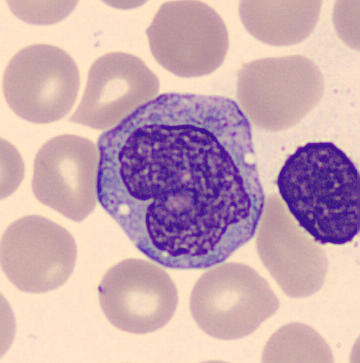Peripheral blood smear.
{"cell_type": "monocyte"}